40× oil immersion; bone marrow aspirate smear.
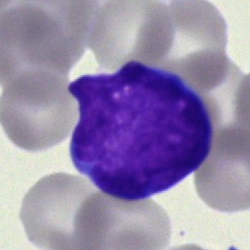
Q: What type of cell is this?
A: Blast cell.